Peripheral blood smear:
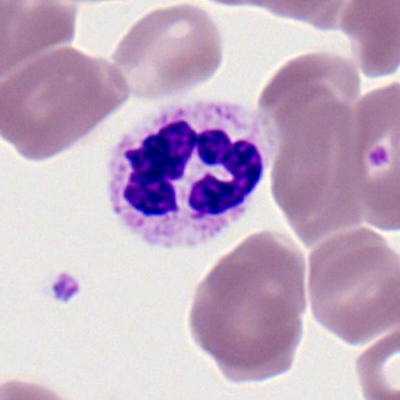
Morphological class — neutrophil (segmented).